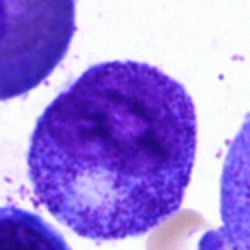Cell at the center identified as a progranulocyte.